Image size 250×250 · 40× oil immersion · bone marrow smear
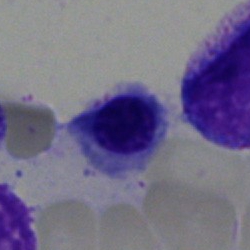
Impression — erythroblast.